Bone marrow aspirate smear; brightfield microscopy, 40× oil immersion:
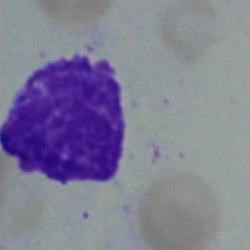
Morphology — artefact.